Pappenheim-stained; bone marrow aspirate smear; 250×250 px: 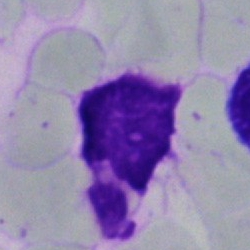 Specimen: bone marrow smear.
Classification: artefact.